Bone marrow smear; 250 by 250 pixels: 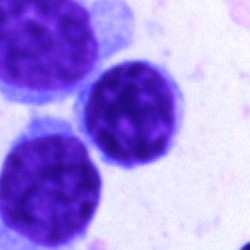Specimen: bone marrow smear.
Classification: lymphocyte.
Lineage: lymphoid.